250×250 · bone marrow aspirate smear:
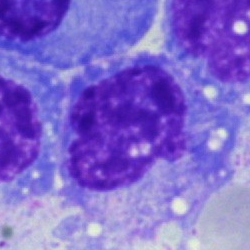

A plasmacyte.